Romanowsky stain; peripheral blood smear; 400×400 px: 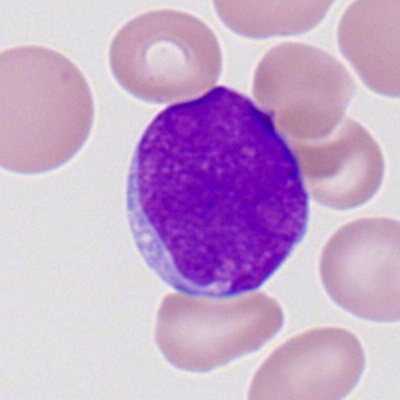 {"cell_type": "myeloid blast"}